Bone marrow smear:
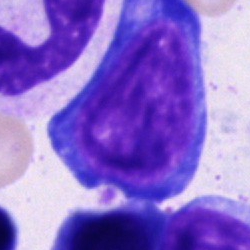 Q: What is the morphological classification of this cell?
A: It is a proerythroblast.